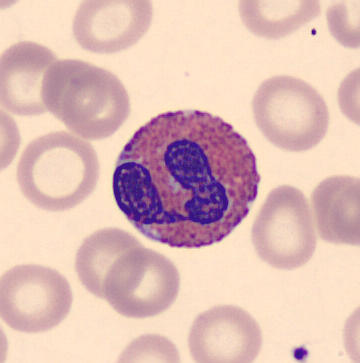Image: Automated cell imaging (CellaVision DM96) · peripheral blood film.
Morphological class = eosinophilic granulocyte.